Bone marrow smear. 250 by 250 pixels: 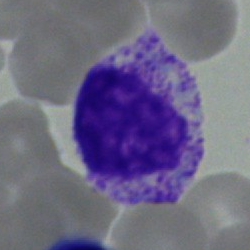

The cell shown is a myelocyte.